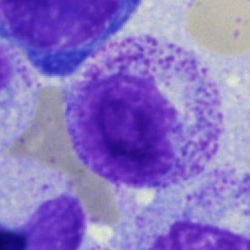 The cell is myelocyte.